Bone marrow smear · May-Grünwald-Giemsa stain · 40× oil immersion — 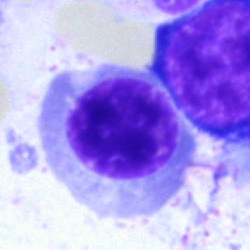 Specimen: bone marrow smear.
Morphological class: erythroblast.
Lineage: erythroid.